May-Grünwald-Giemsa/Pappenheim stain · bone marrow aspirate smear: 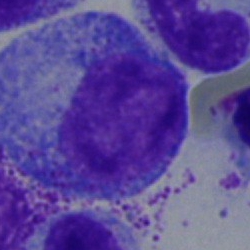Q: Identify the cell.
A: This is a progranulocyte.